Bone marrow smear
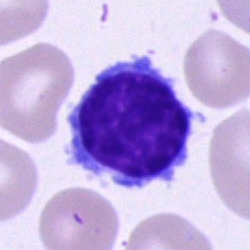 Morphological class = lymphocyte.